Bone marrow aspirate smear.
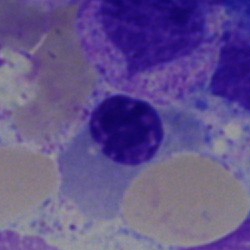
Cell type = normoblast.